Bone marrow smear. Brightfield microscopy, 40× oil immersion. MGG-stained: 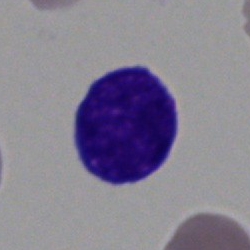 The cell type is blast.